250 by 250 pixels · bone marrow smear:
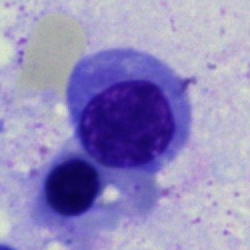
Cell at the center identified as an erythroblast.